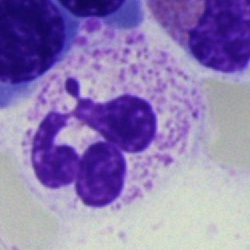Classification — neutrophil (segmented).